Bone marrow smear; 40× oil immersion: 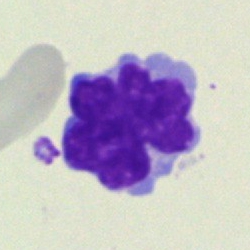Classification — lymphocyte.